250×250; 40× objective, oil immersion; bone marrow smear: 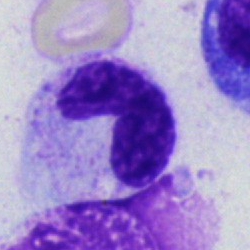
Q: What cell is this?
A: A neutrophil (band).